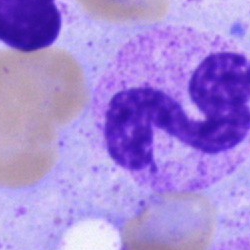Q: What type of cell is this?
A: Segmented neutrophil.